Bone marrow smear
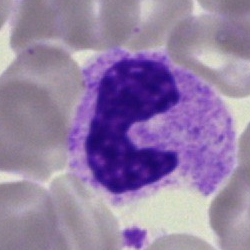
Morphology consistent with a stab cell.